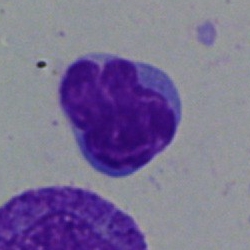

Impression → lymphocyte.